Bone marrow smear
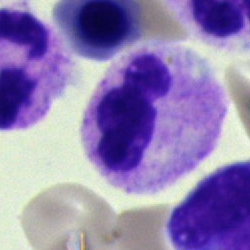
Classification = polymorphonuclear neutrophil.